Bone marrow aspirate smear:
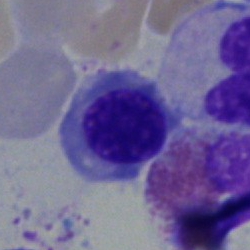Cell — nucleated red cell.